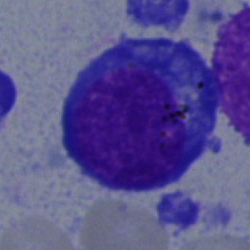
The morphological class is nucleated red blood cell.